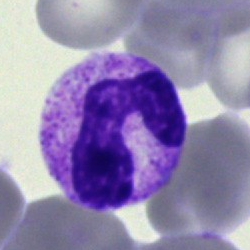
{"cell_type": "polymorphonuclear neutrophil", "lineage": "myeloid"}